250 by 250 pixels. Bone marrow smear:
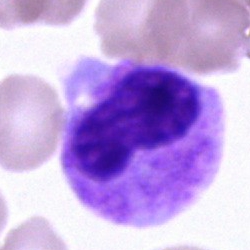

This is a segmented neutrophil.